Bone marrow smear; brightfield, 40× oil-immersion objective
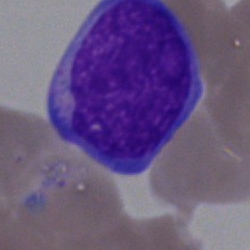

Cell = blast.